Bone marrow smear.
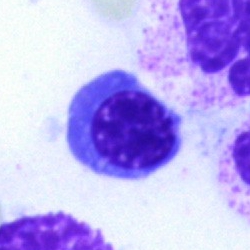
Showing a nucleated red blood cell.